Cropped around one cell. Brightfield microscopy, 40× oil immersion. Bone marrow smear.
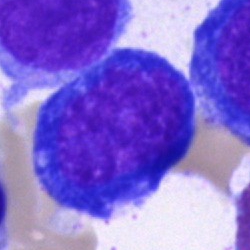This is a nucleated red cell.